May-Grünwald-Giemsa stain; bone marrow aspirate smear; cell of interest centered in the field:
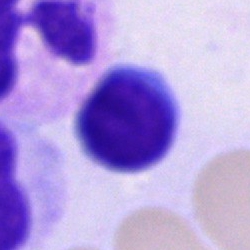

Morphological class = lymphocyte.